Bone marrow aspirate smear.
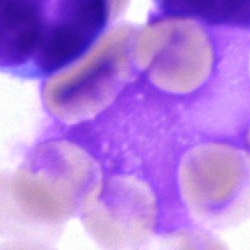 Specimen: bone marrow smear.
Cell: artifact.